Bone marrow aspirate smear; single-cell crop.
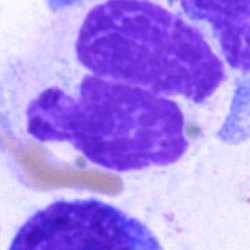
Morphological class = artefact.